Bone marrow aspirate smear. 40× oil immersion.
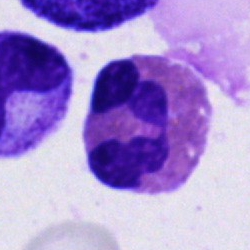

Cell type = eosinophil.